Bone marrow aspirate smear — 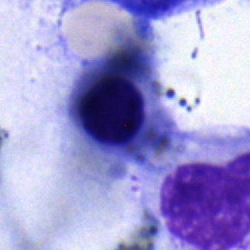
The cell type is nucleated red cell.